Bone marrow smear
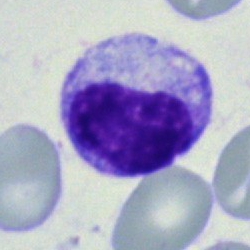The cell is metamyelocyte.